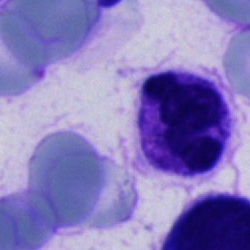

Q: What is the morphological classification of this cell?
A: It is a segmented neutrophil.